Bone marrow smear. Cell of interest centered in the field.
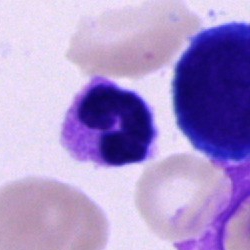
Morphology — neutrophil (segmented).